Bone marrow smear.
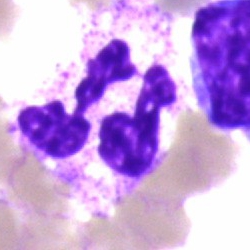
Q: What cell is this?
A: This is a neutrophil (segmented).